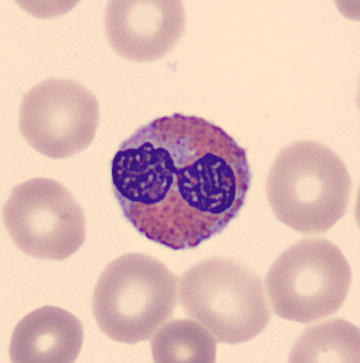Morphological class = eosinophil.
May Grünwald-Giemsa stain. Peripheral blood smear.